Bone marrow aspirate smear — 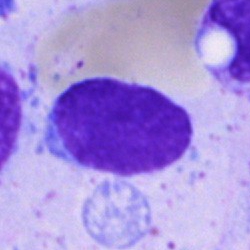This is a blast.